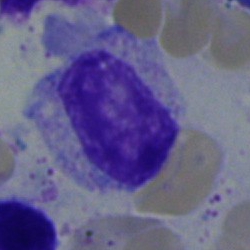Specimen: bone marrow aspirate smear.
Cell type: myelocyte.